Bone marrow smear · 250 by 250 pixels: 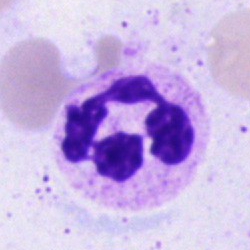The cell shown is a neutrophil (segmented).